Bone marrow smear · image size 250×250 · field centered on one cell: 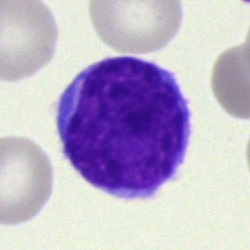 Cell type: blast cell.